Bone marrow smear · brightfield microscopy, 40× oil immersion.
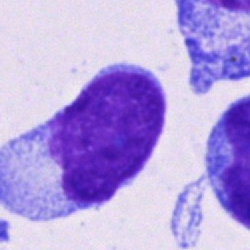

Q: What cell is this?
A: Blast.